Bone marrow aspirate smear:
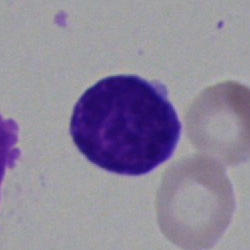 The morphological class is blast.